Bone marrow smear: 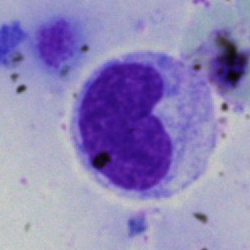
Cell type: neutrophil (band).